May-Grünwald-Giemsa stain; bone marrow smear
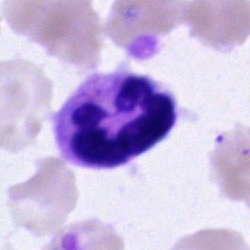Cell = neutrophil (segmented).